Bone marrow smear.
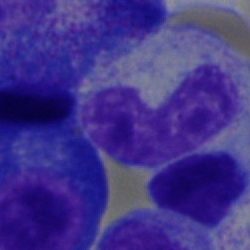This is a band neutrophil.